Bone marrow smear. MGG-stained:
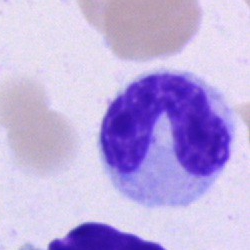Showing a band-form neutrophil.